MGG-stained. Bone marrow aspirate smear.
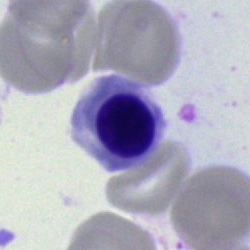
This is a nucleated red cell.